250×250 px · bone marrow smear · single-cell crop.
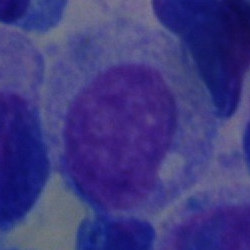 Impression — artifact.